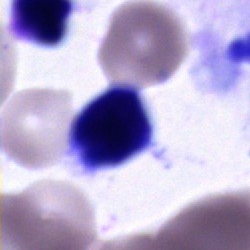Specimen: bone marrow aspirate smear.
Cell: unidentifiable cell.